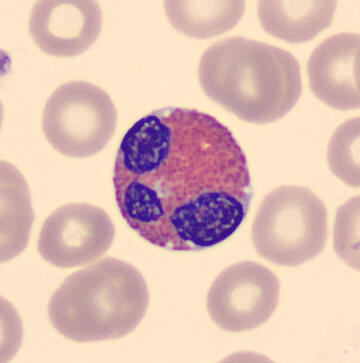 Impression → eosinophilic granulocyte.